Bone marrow smear.
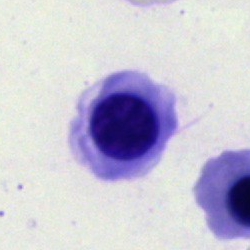Q: Identify the cell.
A: This is an erythroblast.